400×400. Peripheral blood smear. Romanowsky stain.
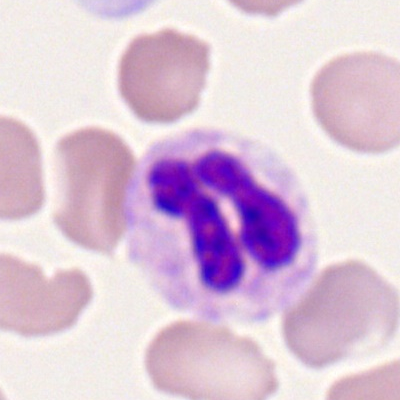 Cell at the center identified as a polymorphonuclear neutrophil.